Peripheral blood film
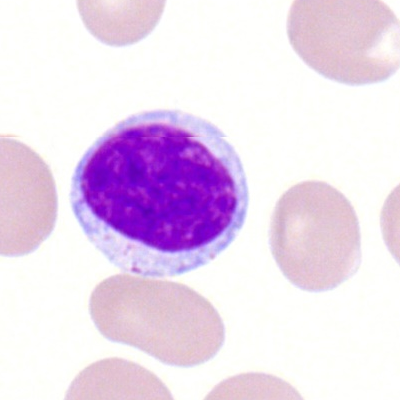

Typical lymphocyte.